Bone marrow smear:
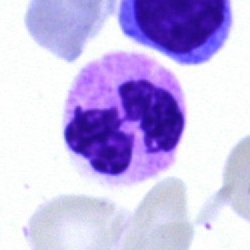 The cell type is segmented neutrophil.